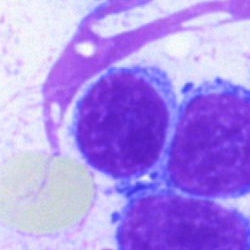Morphology consistent with a lymphocyte.